Peripheral blood film; Romanowsky-stained — 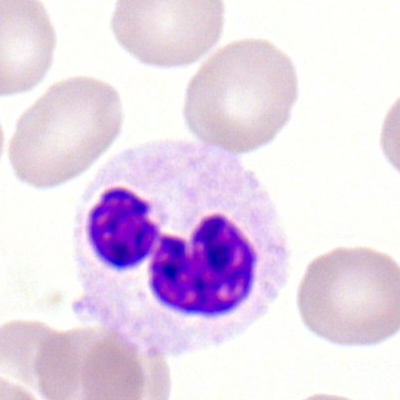

The cell shown is a polymorphonuclear neutrophil.